Bone marrow aspirate smear:
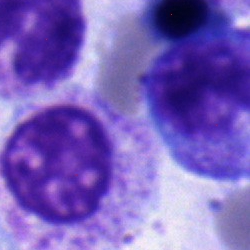
Promyelocyte.